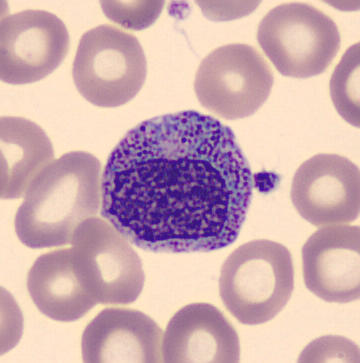Acquisition: Peripheral blood smear.
Morphology — myelocyte.